Bone marrow smear
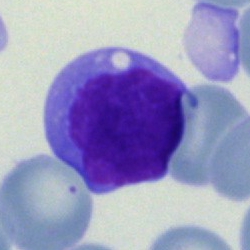

Impression — lymphocyte.